Bone marrow aspirate smear
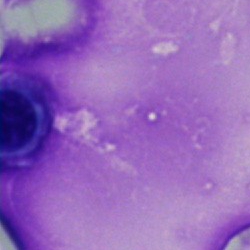

Impression — artifact.